Bone marrow aspirate smear:
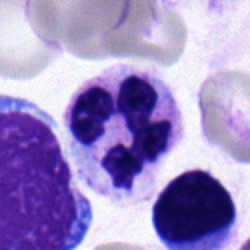Cell at the center identified as a polymorphonuclear neutrophil.